Peripheral blood film; field centered on one cell: 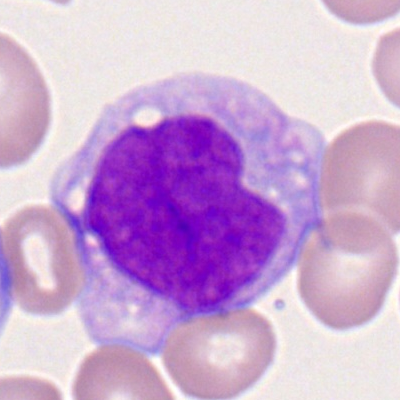Q: What type of cell is this?
A: Monoblast.